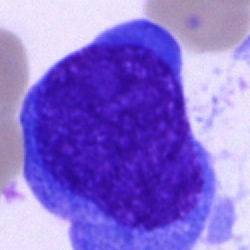
Cell type: plasmacyte.